May-Grünwald-Giemsa/Pappenheim stain; bone marrow smear
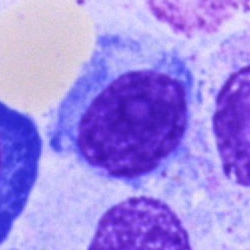
Q: What cell is this?
A: Lymphocyte.